Cropped around one cell · bone marrow smear: 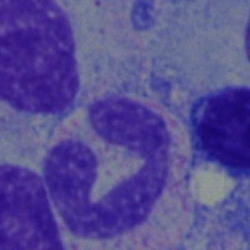

A stab cell.